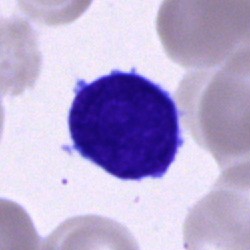 Classification = lymphocyte.